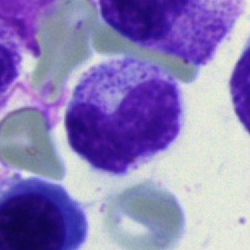Morphology → neutrophil (band).